Bone marrow aspirate smear.
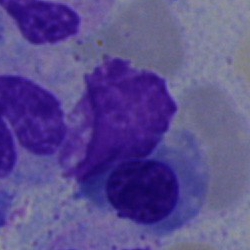

Morphology → nucleated red blood cell.